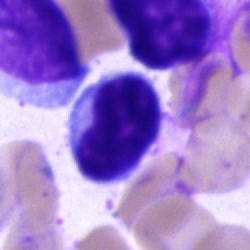 Morphology consistent with a lymphocyte.